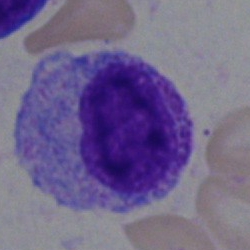The cell type is myelocyte.